Peripheral blood film · 100× oil immersion · cropped around one cell: 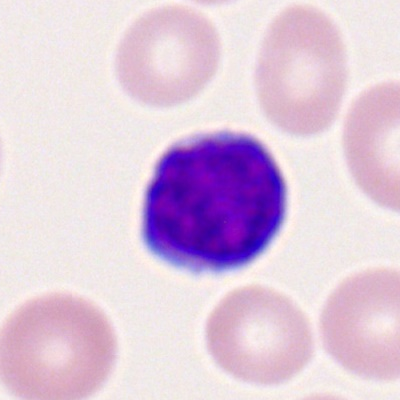Q: Which cell type is shown here?
A: It is a lymphocyte.